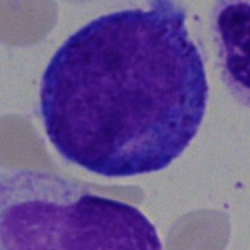The cell shown is a promyelocyte.